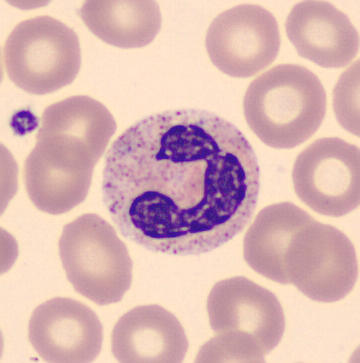
Morphology consistent with a polymorphonuclear neutrophil. Image: Peripheral blood film; May Grünwald-Giemsa stain.